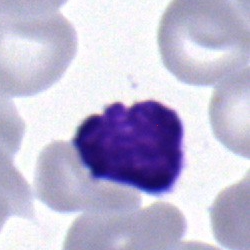

Bone marrow smear showing a lymphocyte.